Brightfield microscopy, 40× oil immersion · bone marrow aspirate smear — 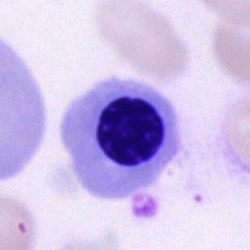

Classification — normoblast.